Peripheral blood smear — 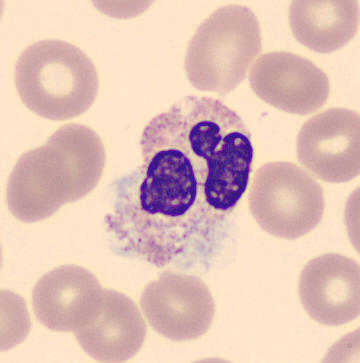
Specimen: peripheral blood film.
Cell type: neutrophil (segmented).
Lineage: myeloid.